Bone marrow aspirate smear. May-Grünwald-Giemsa/Pappenheim stain. 40× oil immersion.
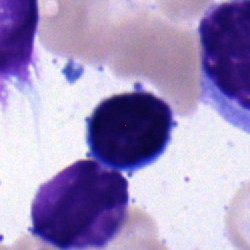 {"cell_type": "lymphocyte", "lineage": "lymphoid"}